Bone marrow aspirate smear: 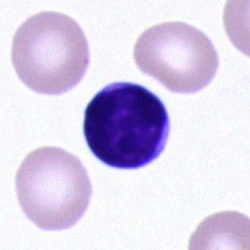
Specimen: bone marrow aspirate smear.
Classification: lymphocyte.